Image size 250×250 · bone marrow aspirate smear:
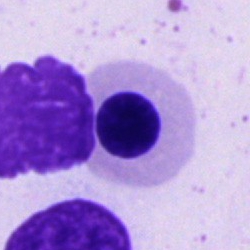

Specimen: bone marrow smear.
Cell type: normoblast.